Bone marrow aspirate smear.
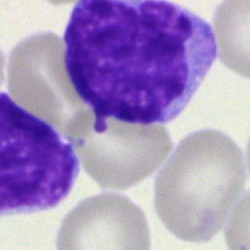 Morphological class = blast cell.